Bone marrow aspirate smear.
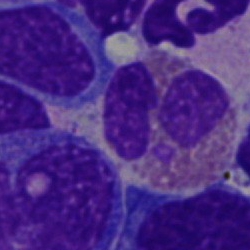 Eosinophil.